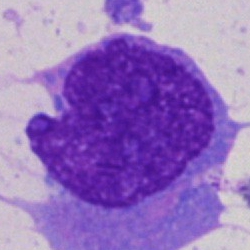 Cell type — artifact.